Bone marrow smear. Field centered on one cell: 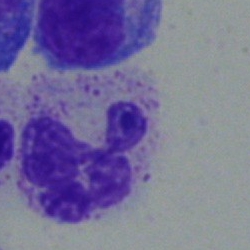Morphology consistent with a neutrophil (segmented).